Bone marrow smear:
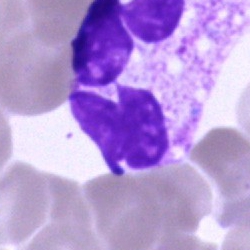
Q: What is the morphological classification of this cell?
A: A polymorphonuclear neutrophil.